Bone marrow smear.
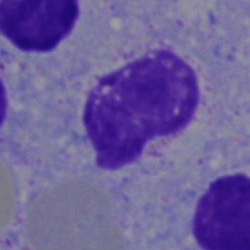The cell type is artifact.